Peripheral blood film.
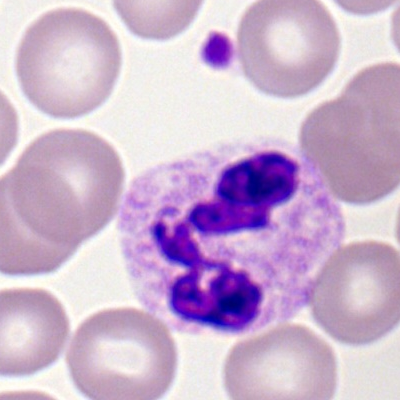Classification: neutrophil (segmented).